Bone marrow smear — 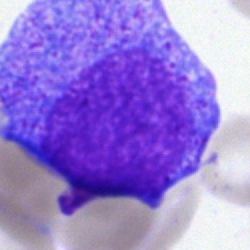 Progranulocyte.